May-Grünwald-Giemsa stain; bone marrow aspirate smear — 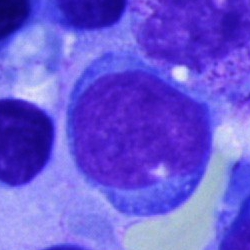Blast.